Bone marrow aspirate smear. Cropped around one cell. May-Grünwald-Giemsa/Pappenheim stain: 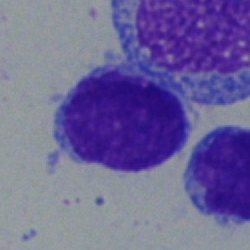The classification is lymphocyte.